Bone marrow aspirate smear.
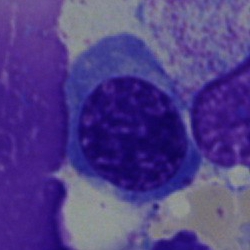 The cell shown is an erythroblast.